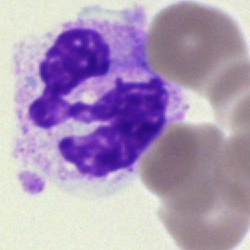Impression → polymorphonuclear neutrophil.